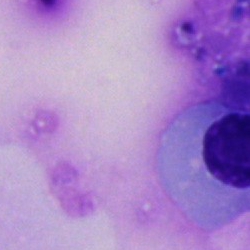 The cell shown is an artefact.